Bone marrow smear.
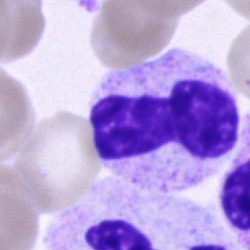 Morphological class = band neutrophil.